Bone marrow aspirate smear.
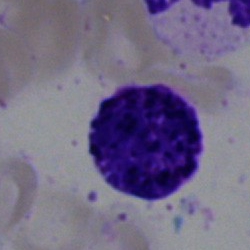
This is a basophilic granulocyte.